Bone marrow aspirate smear · image size 250×250 · May-Grünwald-Giemsa stain: 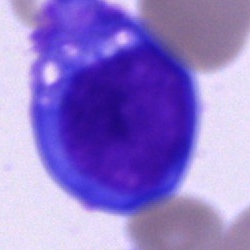 Cell type — plasmacyte.